360×363. MGG-stained. Peripheral blood smear — 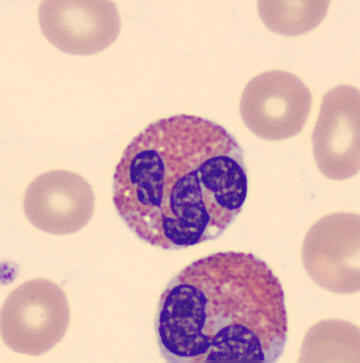 Eosinophilic granulocyte.